Cropped around one cell. Bone marrow smear. 40× oil immersion — 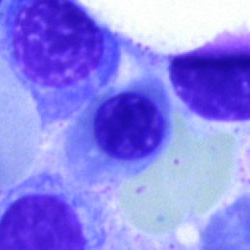
Q: What cell is this?
A: It is a normoblast.